Bone marrow smear: 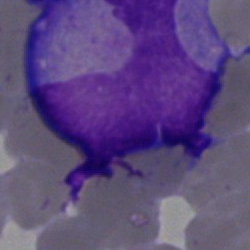
Impression → monocyte.